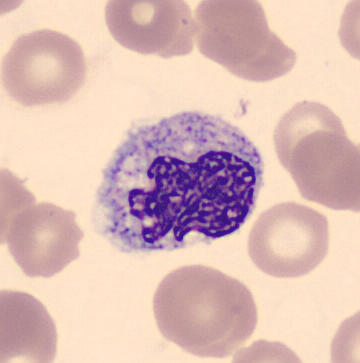
The morphological class is monocyte.